40× objective, oil immersion · bone marrow smear — 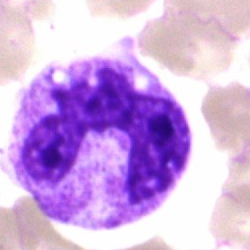

Specimen: bone marrow smear.
Classification: segmented neutrophil.